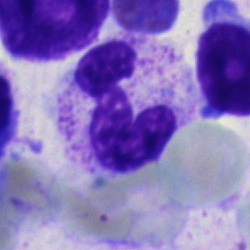 {"cell_type": "neutrophil (segmented)", "lineage": "myeloid"}